Bone marrow aspirate smear:
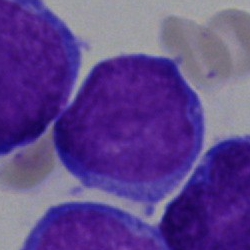
Impression — blast.